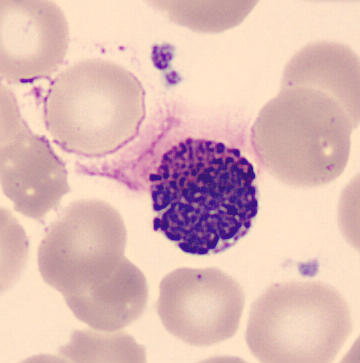

Peripheral blood film, cell at the center — basophilic granulocyte.